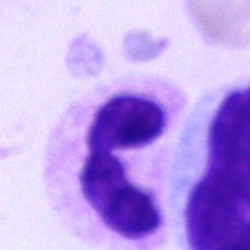
The cell shown is a polymorphonuclear neutrophil.